Single-cell crop · bone marrow smear.
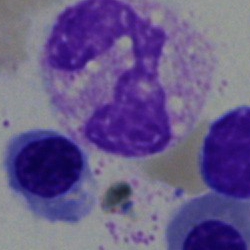
The cell shown is a neutrophil (segmented).